Bone marrow smear.
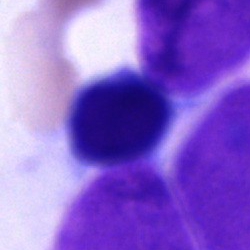

{"cell_type": "unidentifiable cell"}